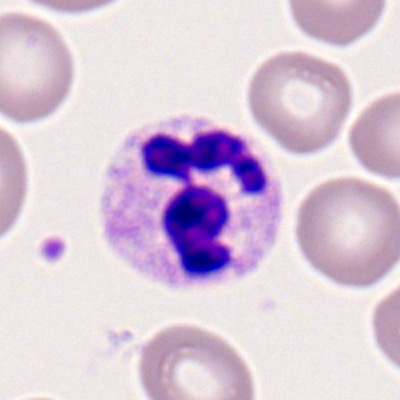
Classification = segmented neutrophil.